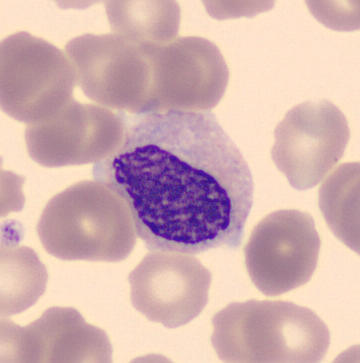
A myelocyte.

Peripheral blood smear.